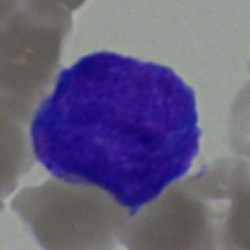 Q: What type of cell is this?
A: A blast.